Bone marrow smear · Pappenheim-stained · field centered on one cell: 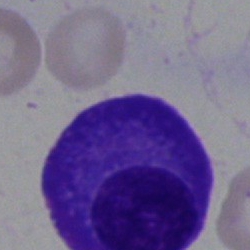
Cell at the center identified as a plasmacyte.